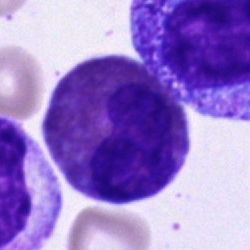

Eosinophil.